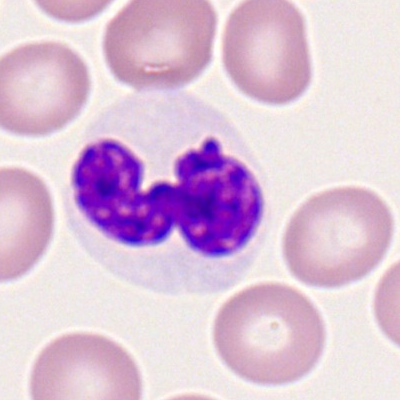

Cell at the center identified as a neutrophil (segmented).